Brightfield, 40× oil-immersion objective; bone marrow smear:
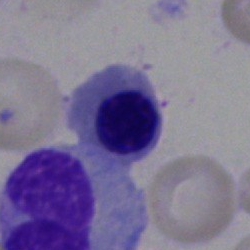

Morphology consistent with an erythroblast.